Bone marrow smear. Brightfield microscopy, 40× oil immersion: 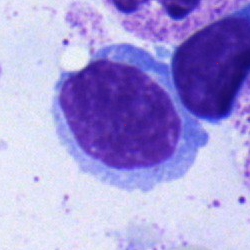
This is a lymphocyte.